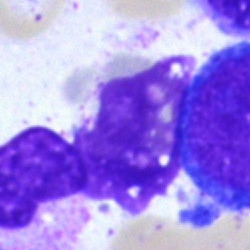Morphology → artifact.